Cell of interest centered in the field · peripheral blood film · 100× oil immersion, 14.14 px/µm:
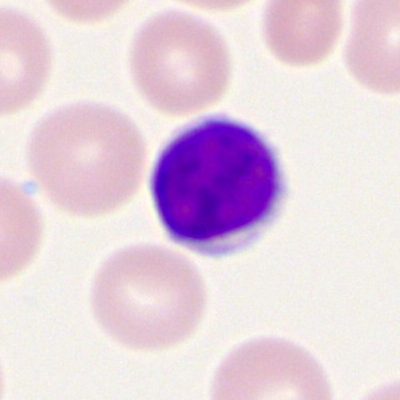The cell type is lymphocyte.